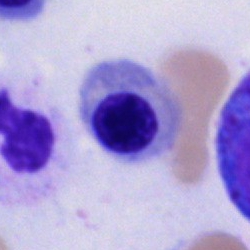 {"cell_type": "erythroblast", "lineage": "erythroid"}